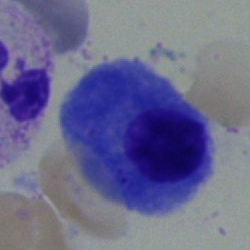
This is a plasma cell.